Brightfield, 40× oil-immersion objective · bone marrow smear · 250 by 250 pixels:
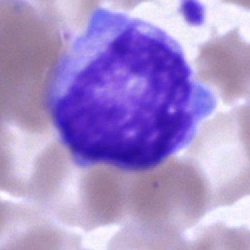Q: Identify the cell.
A: This is an unidentifiable cell.